Peripheral blood film — 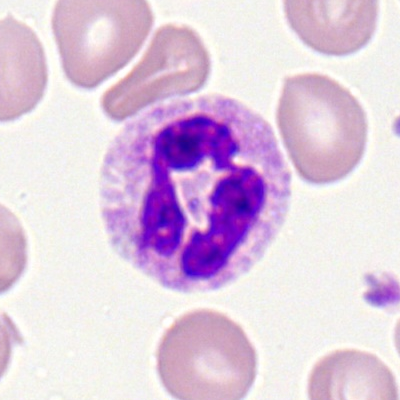Q: What is the morphological classification of this cell?
A: Polymorphonuclear neutrophil.